Bone marrow aspirate smear:
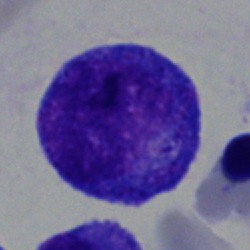Classification = promyelocyte.